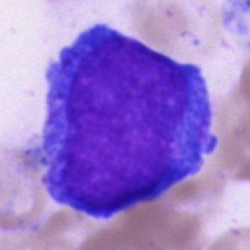

Q: What is the morphological classification of this cell?
A: It is a blast.